Bone marrow aspirate smear: 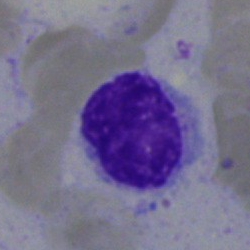 Cell = lymphocyte.